Pappenheim-stained · bone marrow aspirate smear
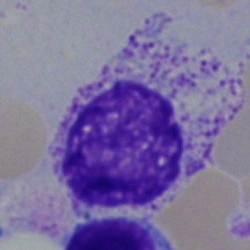 Myelocyte.